Bone marrow aspirate smear — 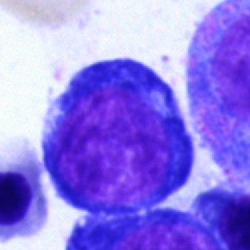

Proerythroblast.